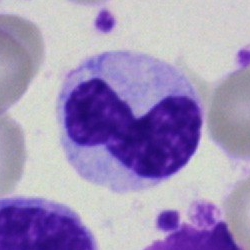
Morphology → band-form neutrophil.